May-Grünwald-Giemsa/Pappenheim stain; bone marrow aspirate smear
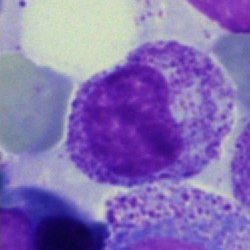 Classification: myelocyte.